Peripheral blood smear · image size 400×400: 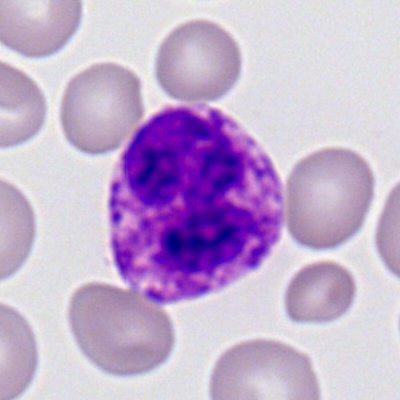
The morphological class is basophil.